Bone marrow aspirate smear: 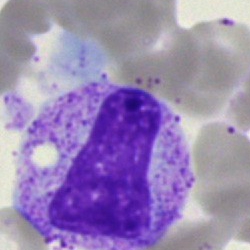Specimen: bone marrow smear.
Morphological class: metamyelocyte.